Bone marrow smear; image size 250×250
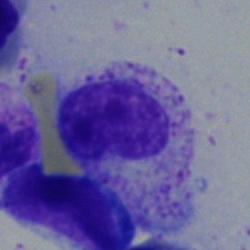
{"cell_type": "metamyelocyte"}